Peripheral blood smear · Romanowsky stain
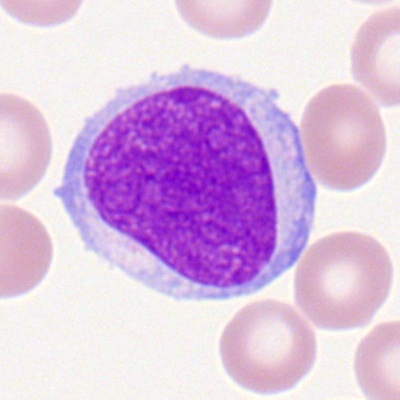
Q: What type of cell is this?
A: Myeloid blast.